Bone marrow smear.
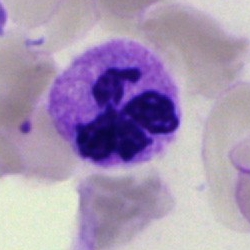

The cell shown is a polymorphonuclear neutrophil.